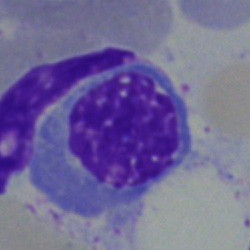The morphological class is erythroblast.